Bone marrow aspirate smear — 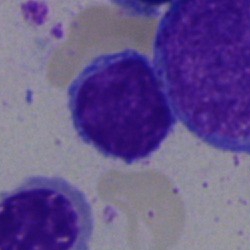Classification: lymphocyte.